Pappenheim-stained. Cropped around one cell. Bone marrow aspirate smear.
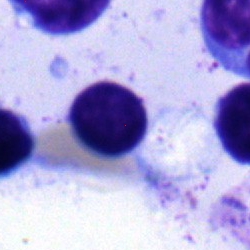 Q: Which cell type is shown here?
A: Lymphocyte.